Brightfield microscopy, 40× oil immersion. Cell of interest centered in the field. Bone marrow aspirate smear.
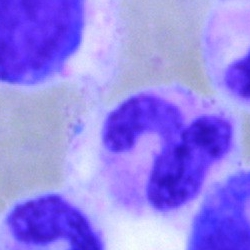
Cell type = segmented neutrophil.